Bone marrow smear · brightfield, 40× oil-immersion objective.
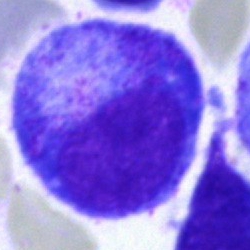
Q: What type of cell is this?
A: It is a promyelocyte.